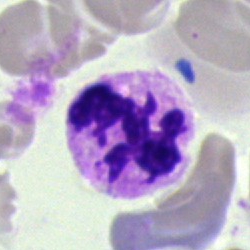

Q: What is the morphological classification of this cell?
A: A segmented neutrophil.